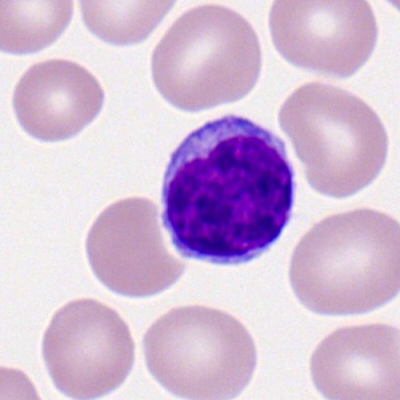 Specimen: peripheral blood film.
Cell type: lymphocyte.